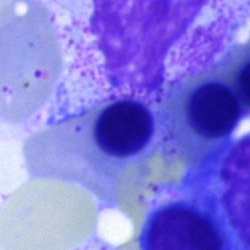 Bone marrow smear showing a nucleated red cell.